Brightfield, 40× oil-immersion objective · field centered on one cell · bone marrow aspirate smear — 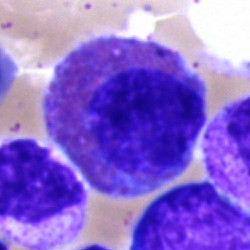

Cell at the center identified as an eosinophilic granulocyte.